Pappenheim-stained; bone marrow smear; 40× oil immersion — 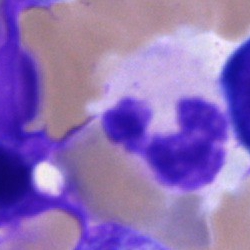 Q: Identify the cell.
A: Neutrophil (segmented).